Single-cell crop · bone marrow smear · May-Grünwald-Giemsa/Pappenheim stain: 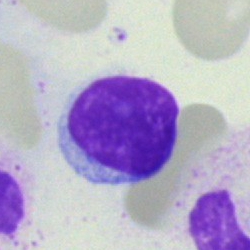 Cell type: lymphocyte.